MGG-stained. Brightfield microscopy, 40× oil immersion. Bone marrow smear: 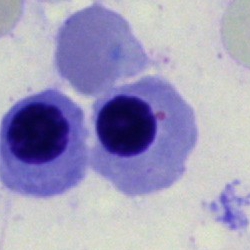 The morphological class is erythroblast.